Bone marrow aspirate smear; cropped around one cell
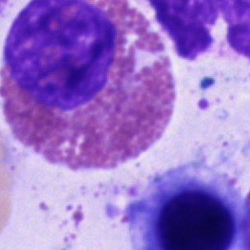

Q: Identify the cell.
A: An eosinophil.